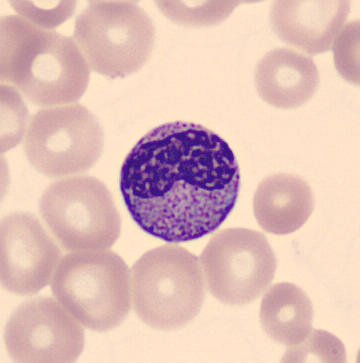 Impression — metamyelocyte.

MGG-stained · peripheral blood smear.